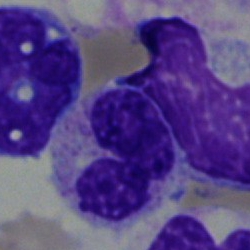Showing a monocyte.